Pappenheim-stained · bone marrow aspirate smear:
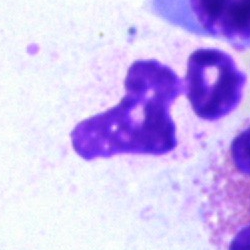An artefact.